Bone marrow aspirate smear. Cell of interest centered in the field: 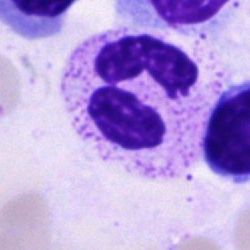
Morphological class — polymorphonuclear neutrophil.